Bone marrow aspirate smear.
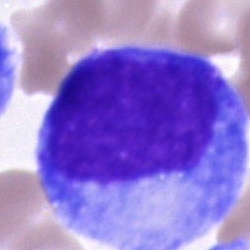

Q: What is shown here?
A: Promyelocyte.